Bone marrow aspirate smear:
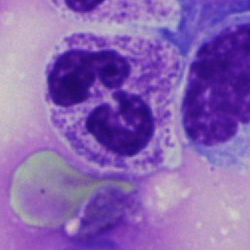 Morphological class = segmented neutrophil.